Cell of interest centered in the field. May-Grünwald-Giemsa/Pappenheim stain. Bone marrow aspirate smear — 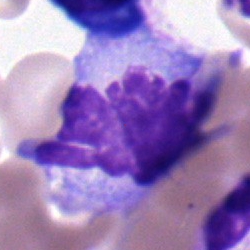Cell — monocyte.